Bone marrow smear — 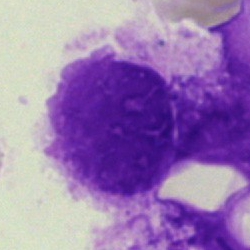The cell shown is an artefact.